Bone marrow smear. Field centered on one cell. May-Grünwald-Giemsa/Pappenheim stain:
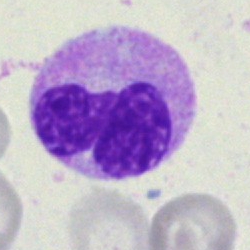
{"cell_type": "neutrophil (band)", "lineage": "myeloid"}